Bone marrow aspirate smear:
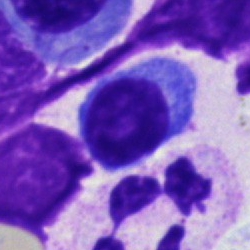Morphology consistent with a lymphocyte.